250×250; bone marrow aspirate smear; brightfield microscopy, 40× oil immersion.
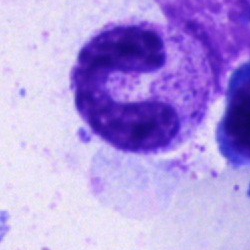

Cell at the center identified as a band neutrophil.